Bone marrow smear
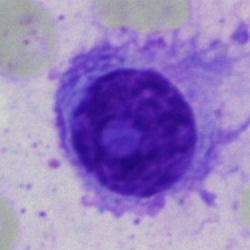Impression — plasma cell.